Bone marrow smear
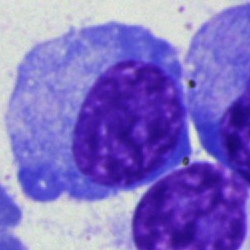 The cell shown is a plasmacyte.